Cell of interest centered in the field; bone marrow aspirate smear; 250×250 — 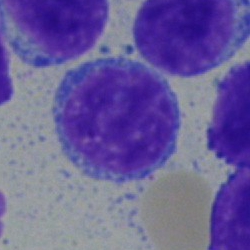 Morphology consistent with a lymphocyte.